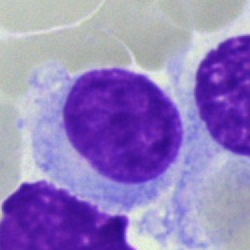

Classification = hairy cell.